40× objective, oil immersion. Bone marrow aspirate smear — 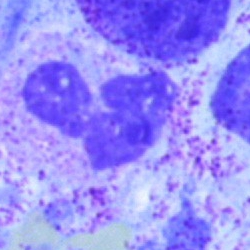

Showing a segmented neutrophil.